Bone marrow aspirate smear.
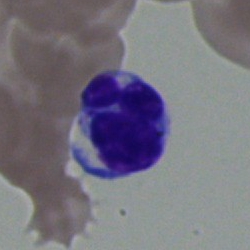Cell at the center identified as a lymphocyte.